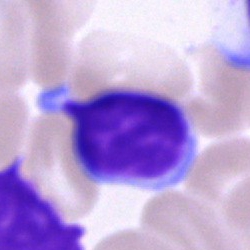 Impression → lymphocyte.